Cropped around one cell; bone marrow aspirate smear: 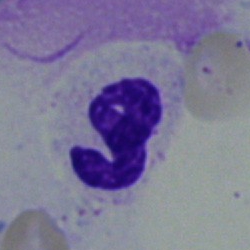
Q: What type of cell is this?
A: Segmented neutrophil.